Bone marrow smear
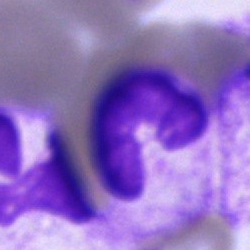
Stab cell.